Bone marrow smear. Cell of interest centered in the field. May-Grünwald-Giemsa stain.
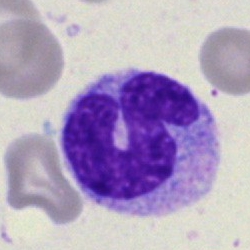 Impression → monocyte.